Peripheral blood film: 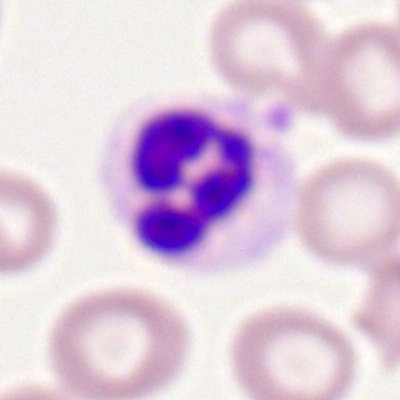 Cell = neutrophil (segmented).